Single-cell crop · bone marrow smear
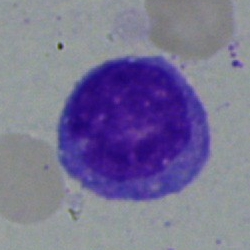
The cell is monocyte.